Brightfield, 40× oil-immersion objective; bone marrow smear; MGG-stained — 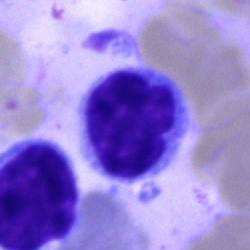This is a lymphocyte.